Bone marrow smear — 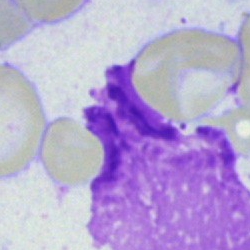 Morphology → artifact.